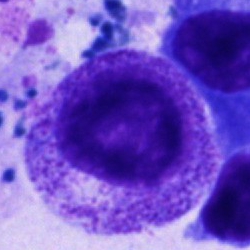
{"cell_type": "promyelocyte"}